Bone marrow aspirate smear:
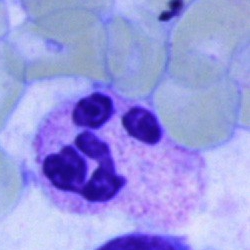Q: What is the morphological classification of this cell?
A: This is a neutrophil (segmented).